250 by 250 pixels; bone marrow smear.
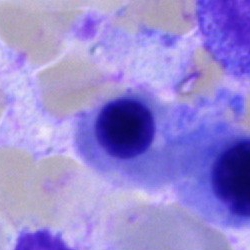
Q: Identify the cell.
A: Nucleated red blood cell.